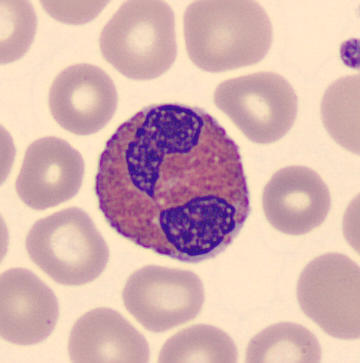Q: What is the morphological classification of this cell?
A: Eosinophil. Image: Cell of interest centered in the field · peripheral blood smear.